Bone marrow smear — 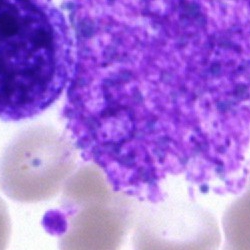Morphology → artifact.